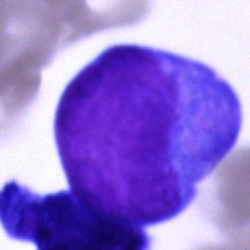

{"cell_type": "blast cell"}